Bone marrow aspirate smear — 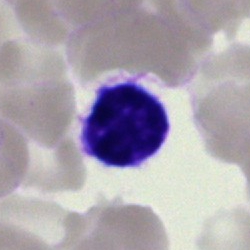Cell = lymphocyte.